250×250 px; bone marrow aspirate smear; 40× oil immersion
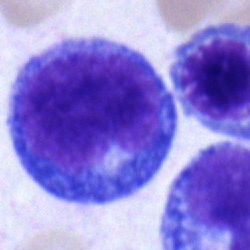{"cell_type": "monocyte"}